Bone marrow aspirate smear:
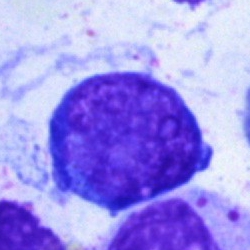Classification: lymphocyte.